Bone marrow aspirate smear · 250×250 px.
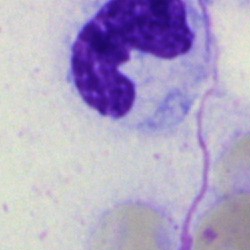

Specimen: bone marrow smear.
Morphological class: neutrophil (band).